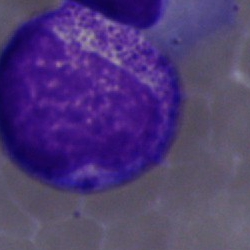 Specimen: bone marrow smear.
Cell type: promyelocyte.
Lineage: myeloid.